May-Grünwald-Giemsa stain · bone marrow aspirate smear
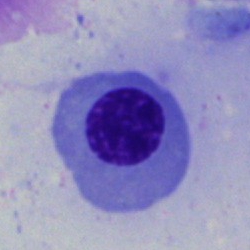 {"cell_type": "normoblast", "lineage": "erythroid"}